250×250 px. Bone marrow smear:
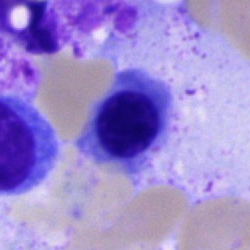Classification = nucleated red blood cell.